Bone marrow smear. May-Grünwald-Giemsa stain
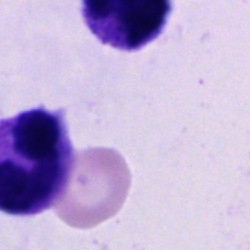The cell type is unidentifiable cell.